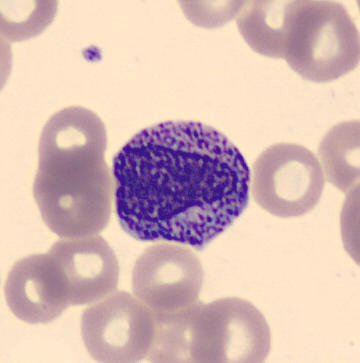Morphology → myelocyte.